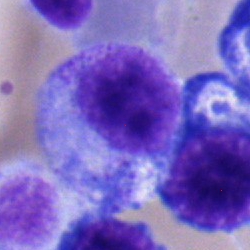Cell at the center identified as a myelocyte.